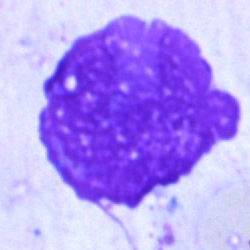
The morphological class is artifact.